Image size 250×250. MGG-stained. Bone marrow smear:
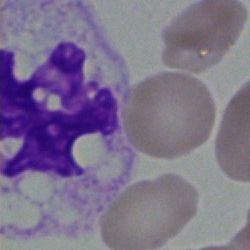
Morphology consistent with a polymorphonuclear neutrophil.